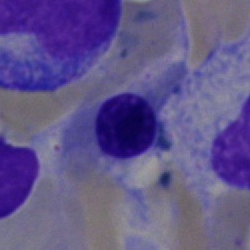 Cell type: normoblast.